Cropped around one cell · bone marrow aspirate smear · 250×250 — 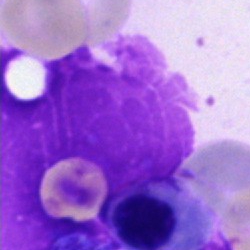
This is an artefact.